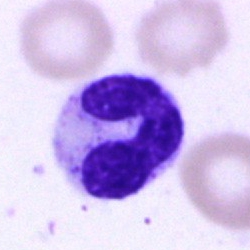
A neutrophil (band) on a bone marrow smear.